Bone marrow smear; May-Grünwald-Giemsa stain.
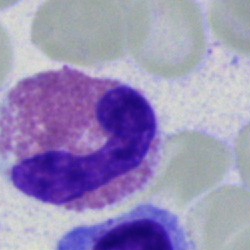Eosinophilic granulocyte.